Field centered on one cell. Bone marrow smear — 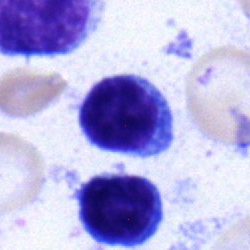

Morphological class: lymphocyte.